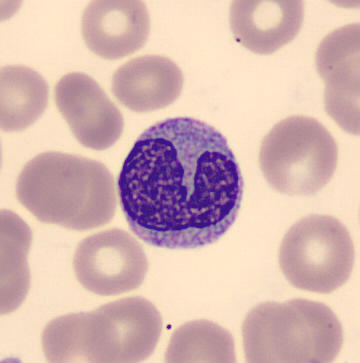

Morphology — monocyte.